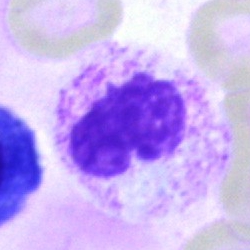Cell — segmented neutrophil.